Bone marrow aspirate smear:
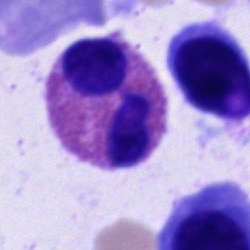

Q: What type of cell is this?
A: It is an eosinophilic granulocyte.